Bone marrow aspirate smear. May-Grünwald-Giemsa/Pappenheim stain:
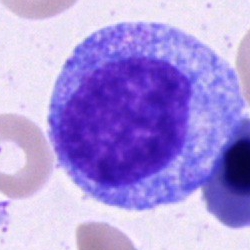 This is a progranulocyte.